Bone marrow aspirate smear:
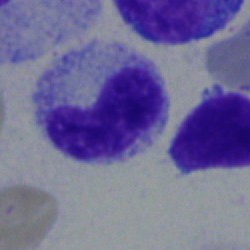
The morphological class is band-form neutrophil.